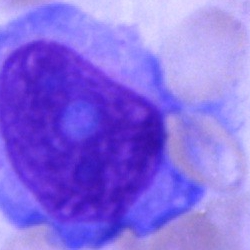Specimen: bone marrow smear.
Cell type: blast cell.